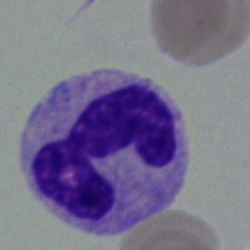

Neutrophil (segmented).